Bone marrow aspirate smear.
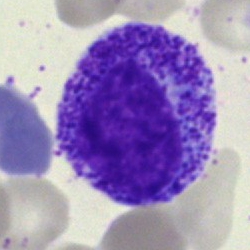 Q: What cell is this?
A: A promyelocyte.